40× objective, oil immersion. Bone marrow aspirate smear. 250×250:
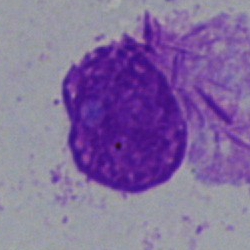Cell = cell with bundled Auer rods.